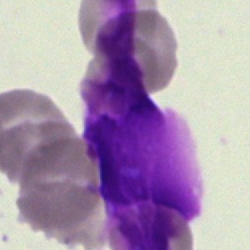 Specimen: bone marrow smear.
Cell type: artifact.